Bone marrow smear — 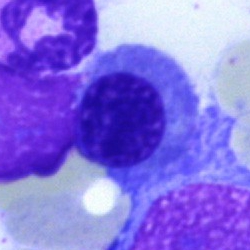Showing a normoblast.